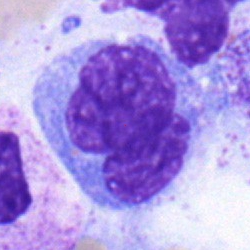
The cell shown is a monocyte.